Single-cell crop · bone marrow aspirate smear — 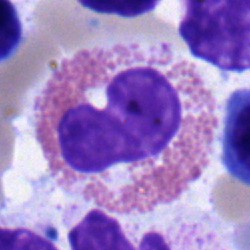

Eosinophil.